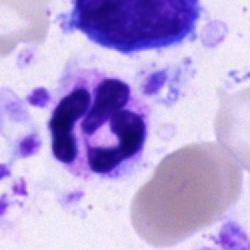 A neutrophil (segmented) on a bone marrow smear.